Bone marrow aspirate smear — 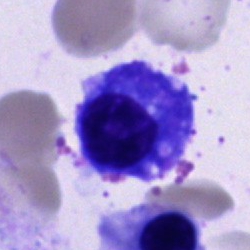 Plasmacyte.